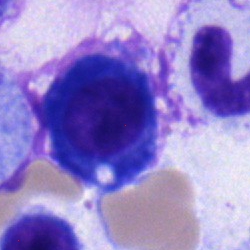
Q: What is the morphological classification of this cell?
A: It is a plasmacyte.